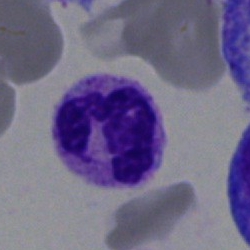

Polymorphonuclear neutrophil.